Brightfield, 40× oil-immersion objective. MGG-stained. Bone marrow aspirate smear: 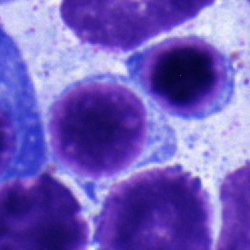

A lymphocyte.